MGG-stained · cropped around one cell · bone marrow aspirate smear — 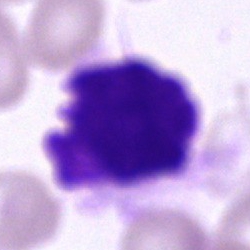

{"cell_type": "artefact"}